Single-cell crop; MGG-stained; bone marrow smear — 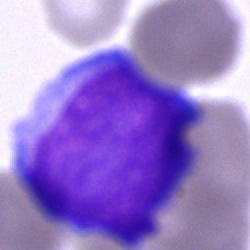
Morphological class = blast cell.